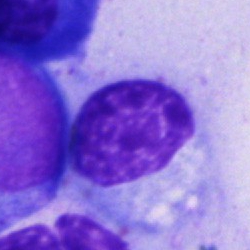
This is an unidentifiable cell.